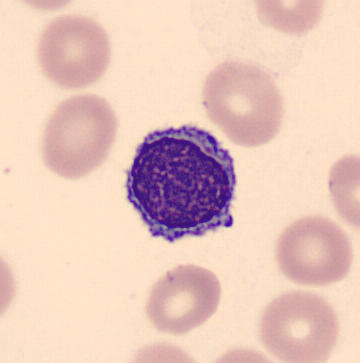 Cell = lymphocyte.